Bone marrow smear — 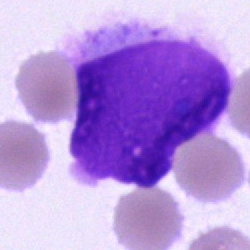

Specimen: bone marrow aspirate smear.
Cell: artefact.